Bone marrow smear: 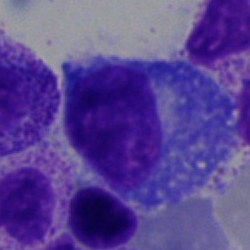The morphological class is plasmacyte.